Bone marrow smear; cropped around one cell.
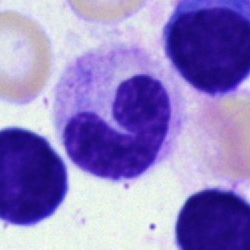
Stab cell.